Bone marrow aspirate smear
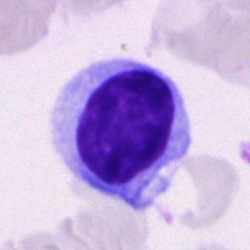

Q: What cell is this?
A: This is an unidentifiable cell.